Bone marrow smear: 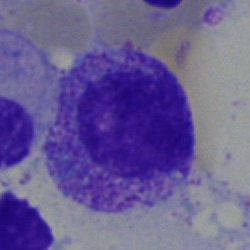Morphology — myelocyte.